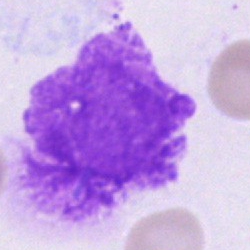 Morphological class — artifact.